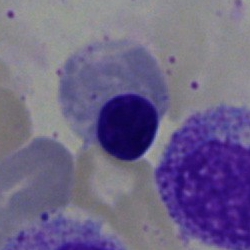

Morphological class — nucleated red cell.